Bone marrow aspirate smear. 40× objective, oil immersion. May-Grünwald-Giemsa/Pappenheim stain: 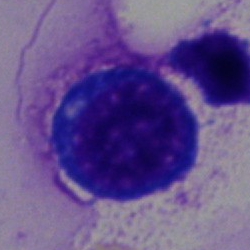

Q: Identify the cell.
A: A proerythroblast.